Bone marrow aspirate smear. 40× oil immersion.
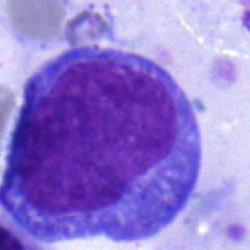 The cell is progranulocyte.